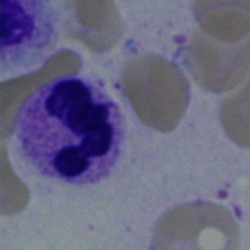 The cell shown is a polymorphonuclear neutrophil.